Bone marrow aspirate smear:
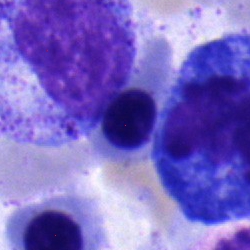Showing a normoblast.